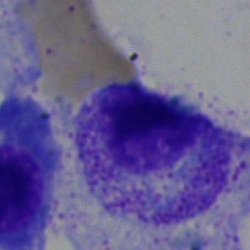 Impression → myelocyte.